Bone marrow smear:
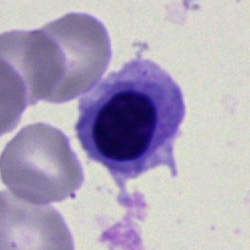

Cell type — erythroblast.